250 by 250 pixels; bone marrow smear — 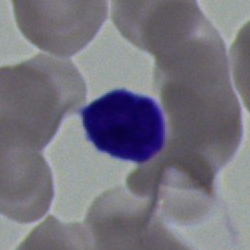 Specimen: bone marrow smear.
Morphological class: lymphocyte.
Lineage: lymphoid.